Cell of interest centered in the field; 40× oil immersion; bone marrow aspirate smear.
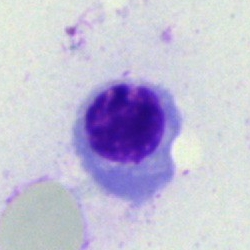 Specimen: bone marrow smear.
Cell type: normoblast.